Peripheral blood film:
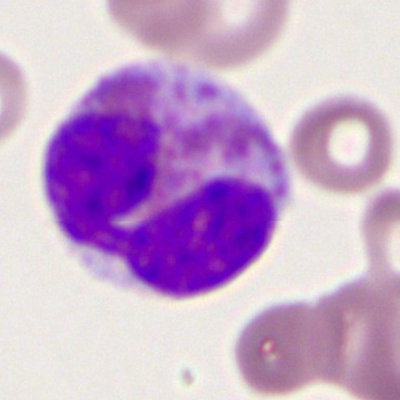
{"cell_type": "eosinophilic granulocyte", "lineage": "myeloid"}